Field centered on one cell; Pappenheim-stained; bone marrow smear.
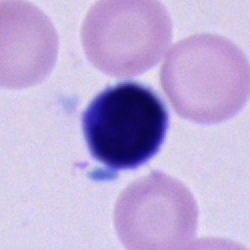

The classification is unidentifiable cell.